Bone marrow aspirate smear: 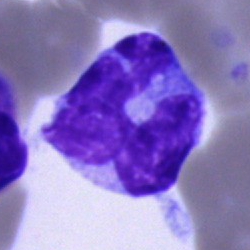 Showing a monocyte.